Bone marrow smear — 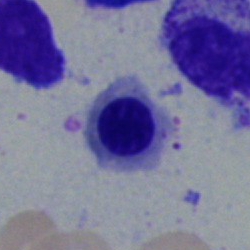Cell type: nucleated red blood cell.